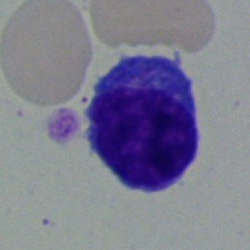
Specimen: bone marrow smear.
Morphological class: lymphocyte.